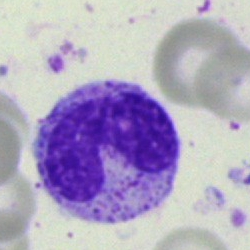 A neutrophil (band).